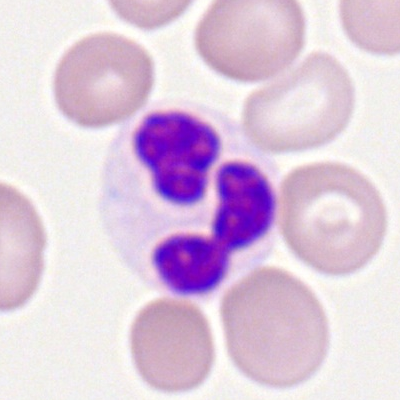
Showing a neutrophil (segmented).